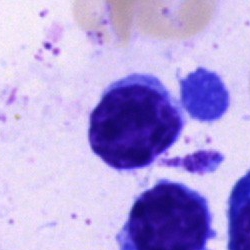

Q: What cell is this?
A: It is a lymphocyte.